Bone marrow smear:
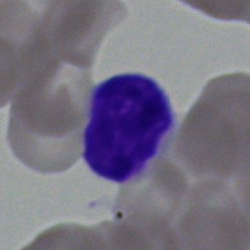

{"cell_type": "lymphocyte", "lineage": "lymphoid"}